Cropped around one cell; bone marrow aspirate smear; brightfield microscopy, 40× oil immersion
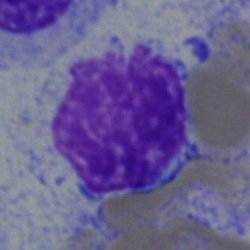
Cell at the center identified as a myelocyte.